Bone marrow smear; cell of interest centered in the field; 40× oil immersion.
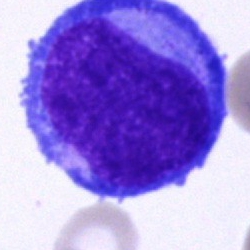

The cell shown is a blast.